Bone marrow smear:
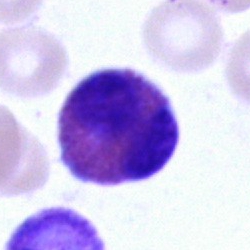 Showing an eosinophil.